Cropped around one cell; bone marrow aspirate smear:
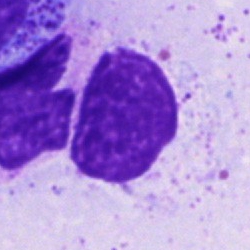The morphological class is artifact.